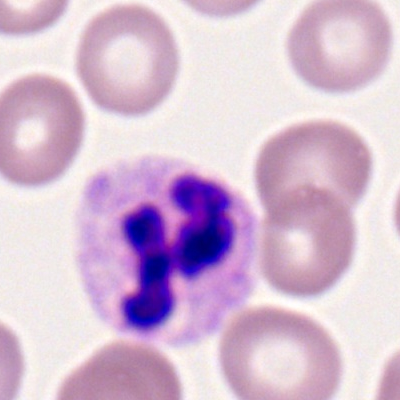 Q: Which cell type is shown here?
A: A neutrophil (segmented).